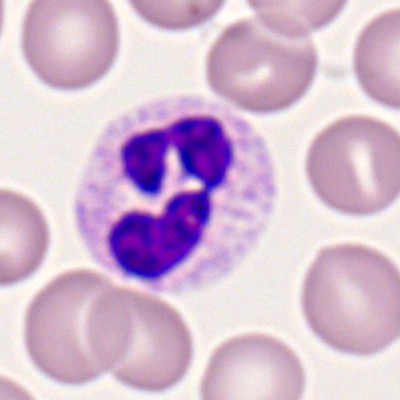

Peripheral blood film, cell at the center — polymorphonuclear neutrophil.